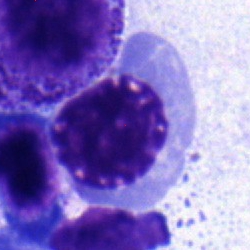Specimen: bone marrow aspirate smear.
Morphological class: nucleated red blood cell.
Lineage: erythroid.